Brightfield, 40× oil-immersion objective; bone marrow smear: 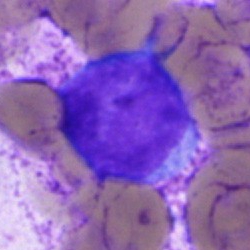 {"cell_type": "blast cell"}